Bone marrow aspirate smear · Pappenheim-stained:
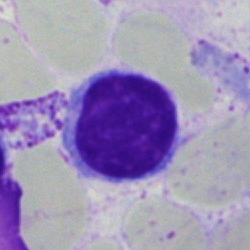Cell: lymphocyte.